Bone marrow aspirate smear · field centered on one cell · brightfield microscopy, 40× oil immersion: 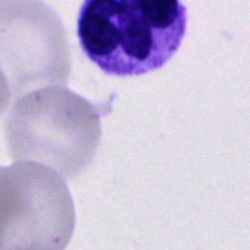
Specimen: bone marrow aspirate smear.
Classification: polymorphonuclear neutrophil.
Lineage: myeloid.